Peripheral blood smear:
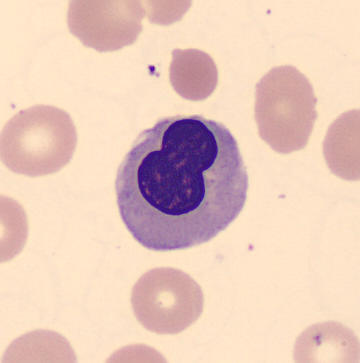This is a nucleated red cell.